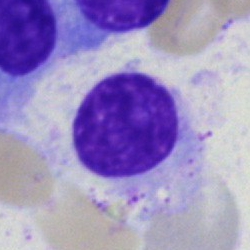Classification: lymphocyte.